Bone marrow aspirate smear · 250×250 — 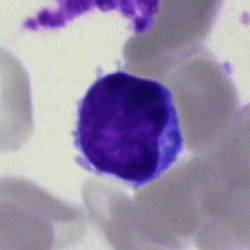 Impression → lymphocyte.